Cell of interest centered in the field · bone marrow aspirate smear · 40× oil immersion.
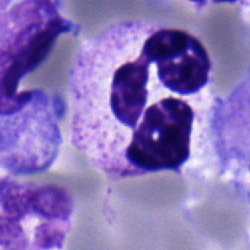Morphology consistent with a segmented neutrophil.